Bone marrow smear; field centered on one cell: 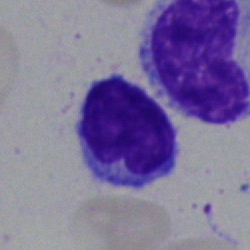 Specimen: bone marrow aspirate smear.
Cell: lymphocyte.
Lineage: lymphoid.